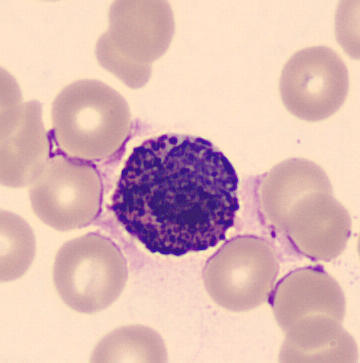
Single-cell crop from a peripheral blood smear: basophil.